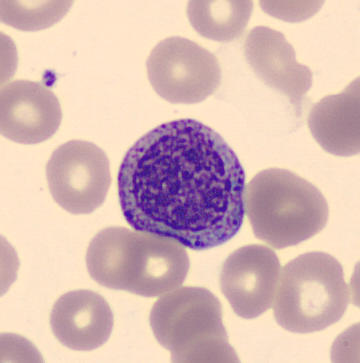Q: What is this?
A: It is a myelocyte.

Cell of interest centered in the field. Peripheral blood smear. MGG-stained.